40× objective, oil immersion · bone marrow aspirate smear: 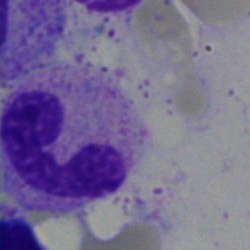

Morphology consistent with a neutrophil (segmented).